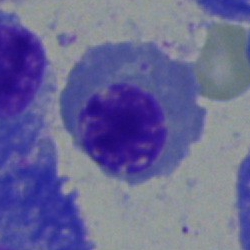Specimen: bone marrow smear.
Cell: nucleated red blood cell.